Bone marrow aspirate smear — 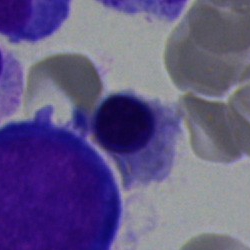A nucleated red blood cell.